Brightfield, 40× oil-immersion objective. Bone marrow aspirate smear.
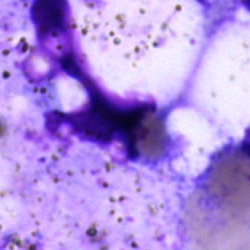 Q: What is shown here?
A: It is an artifact.